May-Grünwald-Giemsa stain. Bone marrow aspirate smear.
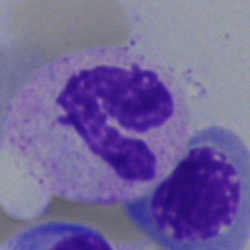
Cell: segmented neutrophil.